MGG-stained. Bone marrow aspirate smear. 40× objective, oil immersion:
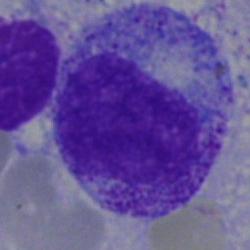The cell shown is a promyelocyte.